250×250 px; bone marrow aspirate smear.
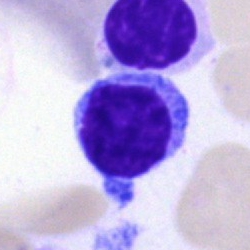 Showing a lymphocyte.